Bone marrow smear; single-cell crop:
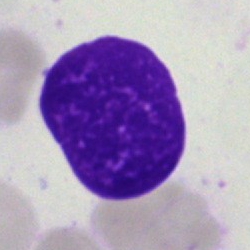This is an artefact.